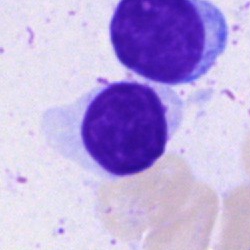Morphology → lymphocyte.